Bone marrow aspirate smear:
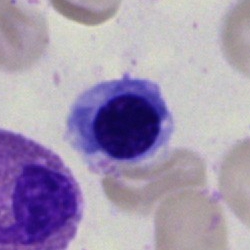 Specimen: bone marrow aspirate smear.
Cell: normoblast.
Lineage: erythroid.